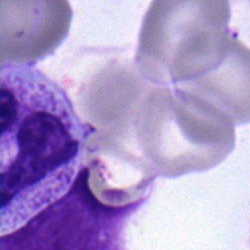Q: What is the morphological classification of this cell?
A: It is a band neutrophil.